Bone marrow smear; 40× objective, oil immersion: 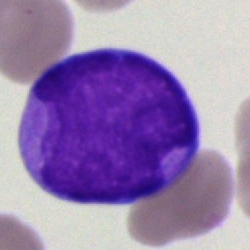The cell shown is a blast.